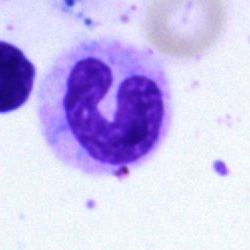

A stab cell.